Bone marrow aspirate smear:
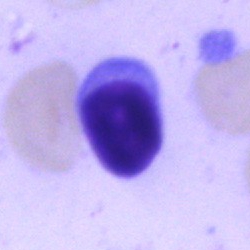

Morphology — lymphocyte.